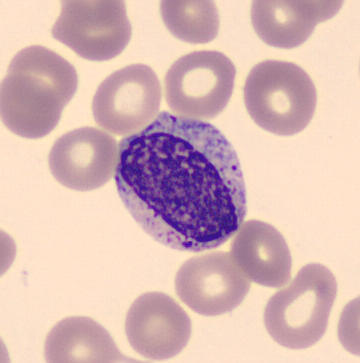
This is a myelocyte.

Peripheral blood smear.